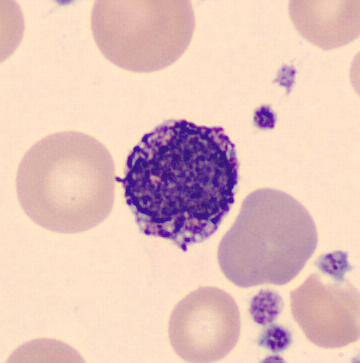
Peripheral blood smear.

Showing a basophilic granulocyte.